Bone marrow smear — 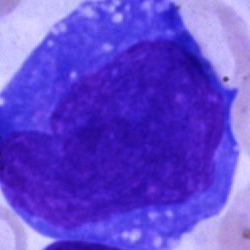

Showing a blast cell.